Peripheral blood film.
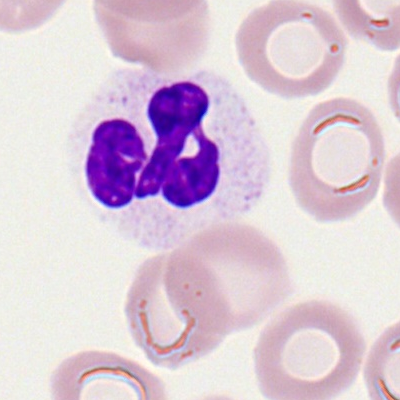 Q: Identify the cell.
A: Segmented neutrophil.